Bone marrow aspirate smear
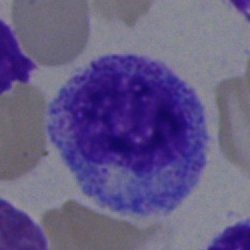Cell: progranulocyte.